Bone marrow smear:
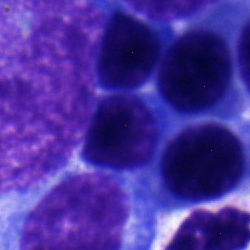

{"cell_type": "nucleated red cell"}